Bone marrow aspirate smear; Pappenheim-stained:
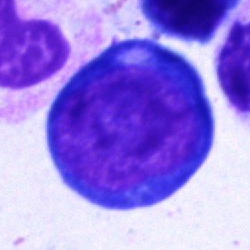

Cell at the center identified as a proerythroblast.